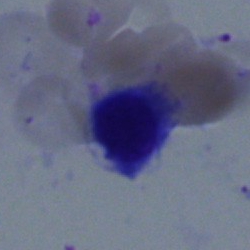
The cell type is lymphocyte.